Bone marrow smear
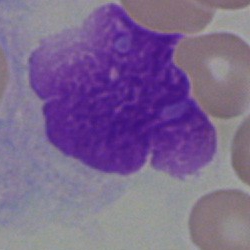Morphological class: artefact.